Bone marrow aspirate smear
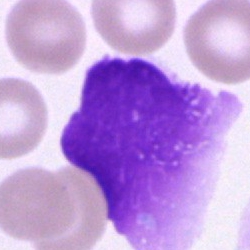 Cell = artifact.